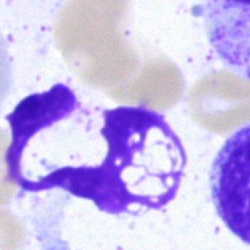

The cell shown is an artifact.